Bone marrow smear.
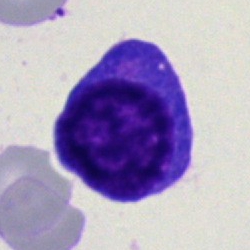Q: What type of cell is this?
A: Plasma cell.